Bone marrow smear:
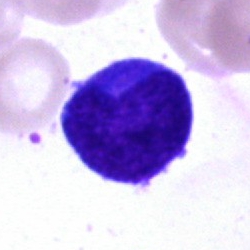

Q: Which cell type is shown here?
A: Blast cell.